MGG-stained; bone marrow smear — 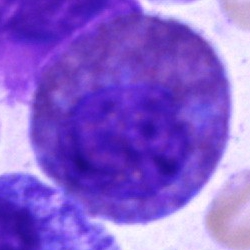Q: What is shown here?
A: Eosinophil.